Image size 250×250. Bone marrow aspirate smear. Brightfield, 40× oil-immersion objective — 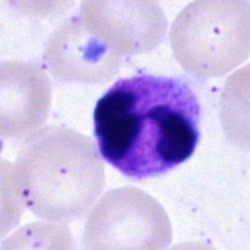Specimen: bone marrow smear.
Morphological class: polymorphonuclear neutrophil.